Bone marrow aspirate smear. 250 by 250 pixels:
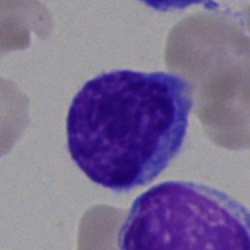This is a lymphocyte.